Bone marrow smear
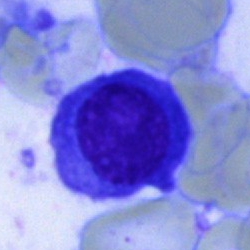Q: What is shown here?
A: Plasmacyte.